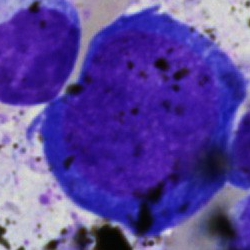
Specimen: bone marrow aspirate smear.
Cell: proerythroblast.
Lineage: erythroid.